Bone marrow aspirate smear:
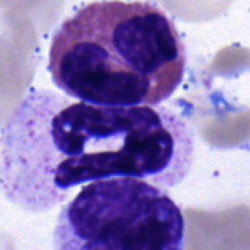 Specimen: bone marrow aspirate smear.
Morphological class: segmented neutrophil.